Bone marrow smear · brightfield, 40× oil-immersion objective: 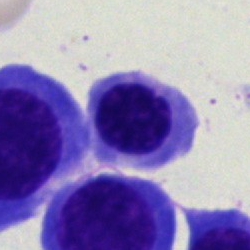
Specimen: bone marrow aspirate smear.
Classification: erythroblast.